Bone marrow aspirate smear; MGG-stained; brightfield microscopy, 40× oil immersion:
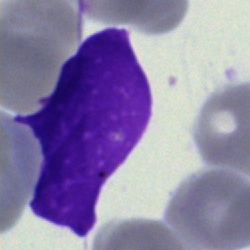 Morphology consistent with an artefact.